Bone marrow smear: 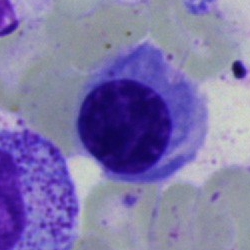 The classification is nucleated red blood cell.